Brightfield microscopy, 40× oil immersion; bone marrow aspirate smear; field centered on one cell: 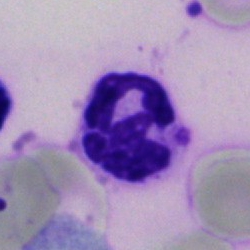
Classification — neutrophil (segmented).